Bone marrow aspirate smear:
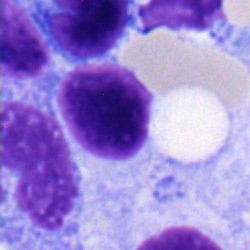
Cell type — monocyte.